250×250 · bone marrow smear: 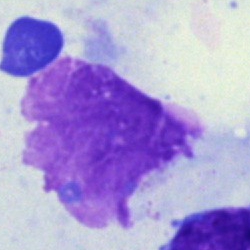Morphology — artifact.